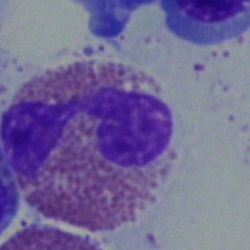Impression → eosinophil.